Bone marrow smear
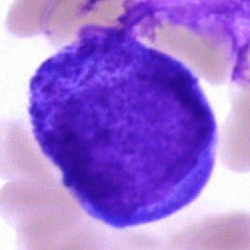 Specimen: bone marrow aspirate smear.
Morphological class: blast cell.